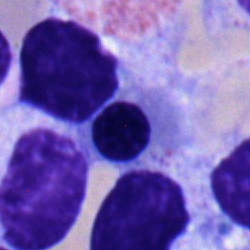 Morphology consistent with a nucleated red cell.